Bone marrow aspirate smear — 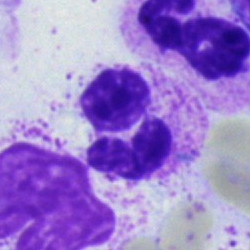
Specimen: bone marrow aspirate smear.
Morphological class: nucleated red blood cell.
Lineage: erythroid.